Field centered on one cell. Bone marrow smear: 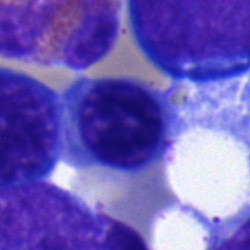
Specimen: bone marrow smear.
Cell type: monocyte.
Lineage: myeloid.